Bone marrow aspirate smear; May-Grünwald-Giemsa/Pappenheim stain — 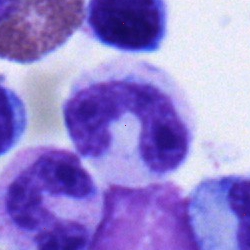
Morphology consistent with a stab cell.